Peripheral blood film: 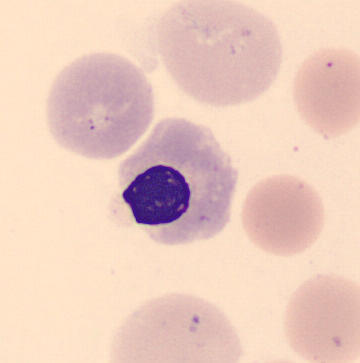

Specimen: peripheral blood smear.
Morphological class: normoblast.
Lineage: erythroid.